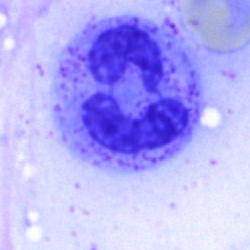
Showing a segmented neutrophil.